Bone marrow aspirate smear:
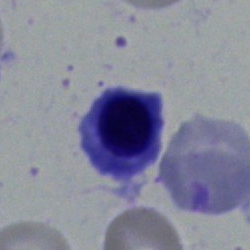 Impression → nucleated red cell.